40× objective, oil immersion · bone marrow aspirate smear · cropped around one cell:
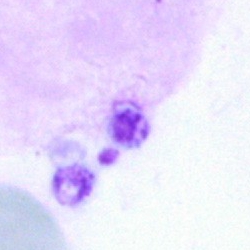
Classification = artefact.